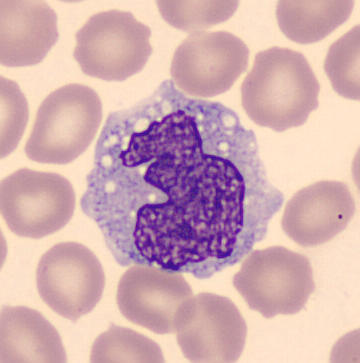
Image: Peripheral blood film.
This is a monocyte.